Cell of interest centered in the field. Bone marrow aspirate smear.
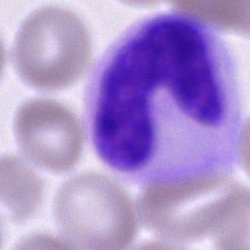Classification = unidentifiable cell.